Single-cell crop. Bone marrow smear:
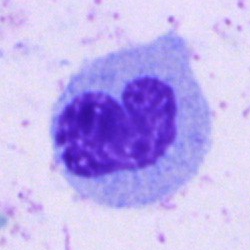
Showing a monocyte.